Bone marrow smear: 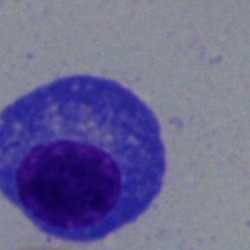

{"cell_type": "plasma cell", "lineage": "lymphoid"}